Bone marrow aspirate smear — 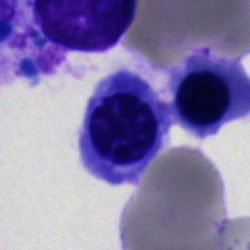
This is a nucleated red cell.